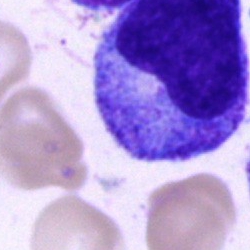

Morphology — promyelocyte.